Peripheral blood film.
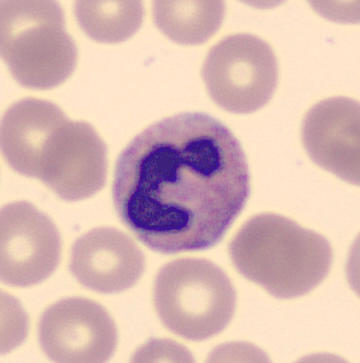 Segmented neutrophil.